Bone marrow smear.
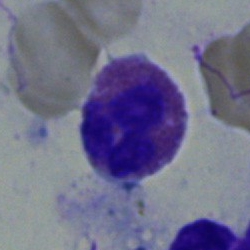
Cell — eosinophilic granulocyte.